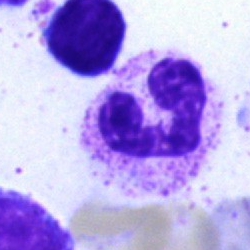Bone marrow smear showing a neutrophil (segmented).